Bone marrow aspirate smear — 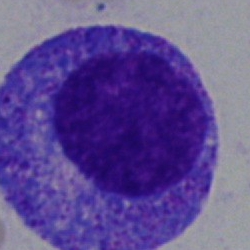A progranulocyte.